Peripheral blood film:
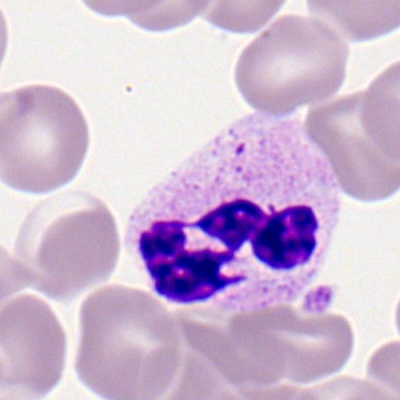

A segmented neutrophil.